Bone marrow smear — 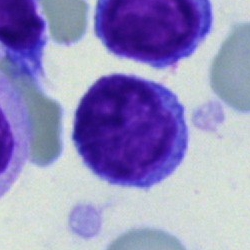Q: What type of cell is this?
A: This is a lymphocyte.